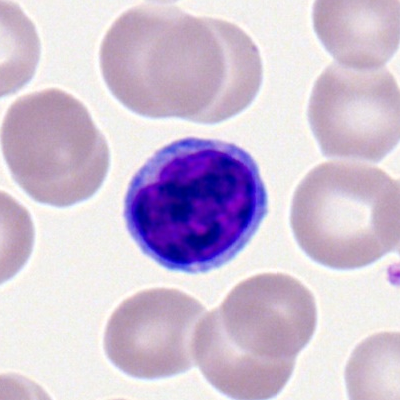
{"cell_type": "lymphocyte", "lineage": "lymphoid"}